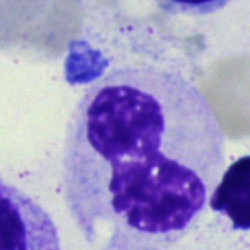 Morphology → neutrophil (band).